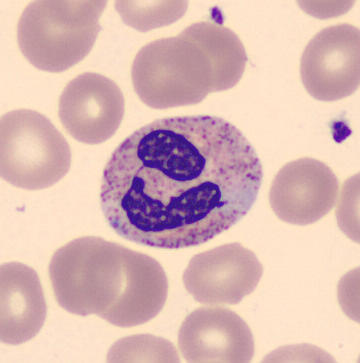

The cell shown is a neutrophil (segmented).